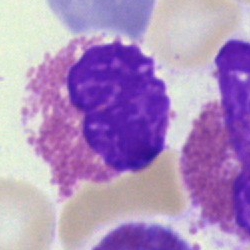
Cell = eosinophilic granulocyte.